Bone marrow smear:
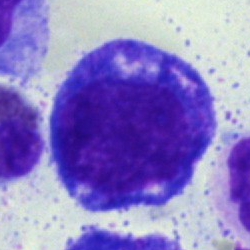 Classification: promyelocyte.